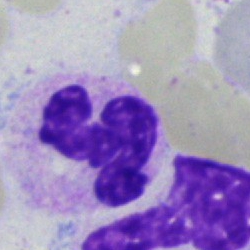Single-cell crop from a bone marrow smear: neutrophil (segmented).